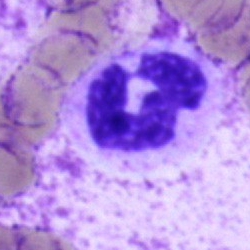 Morphology → polymorphonuclear neutrophil.